Bone marrow aspirate smear — 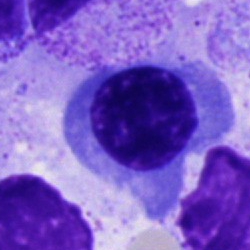 Impression — normoblast.